Bone marrow aspirate smear · 250×250 px · brightfield, 40× oil-immersion objective — 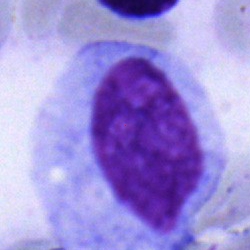

Morphology consistent with a promyelocyte.